Peripheral blood film.
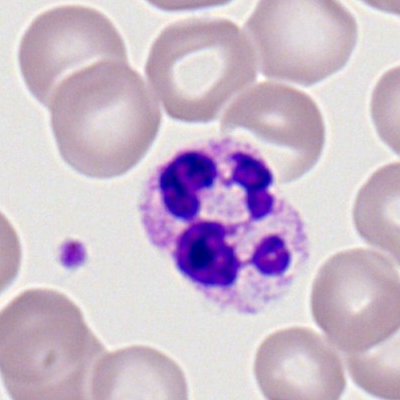Showing a neutrophil (segmented).